Field centered on one cell. Bone marrow aspirate smear.
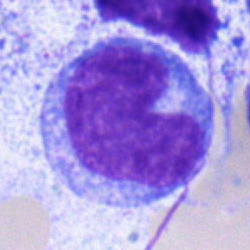 Morphology consistent with a blast.